Peripheral blood smear — 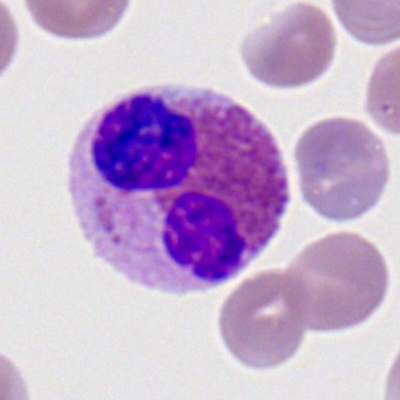
Showing an eosinophilic granulocyte.